Bone marrow aspirate smear: 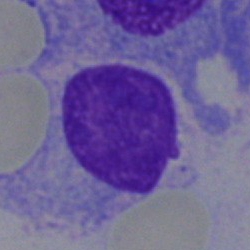
The cell is plasmacyte.